Bone marrow smear. May-Grünwald-Giemsa/Pappenheim stain. Cell of interest centered in the field: 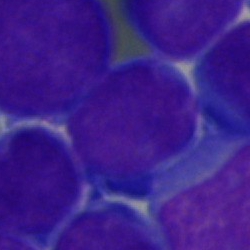Specimen: bone marrow smear.
Cell: blast cell.